Cropped around one cell; bone marrow smear.
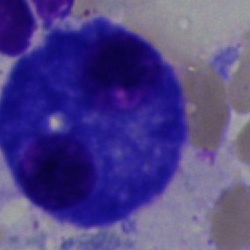Morphology — plasma cell.